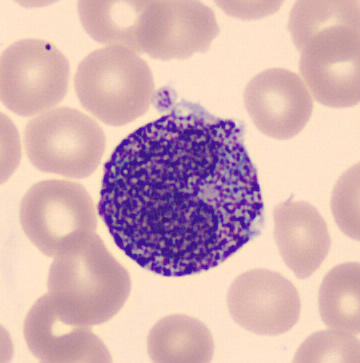
Peripheral blood smear showing a metamyelocyte.